Bone marrow aspirate smear. MGG-stained.
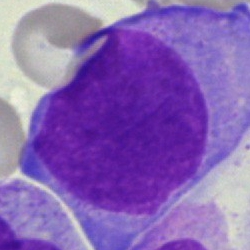
Classification = blast.